Bone marrow aspirate smear — 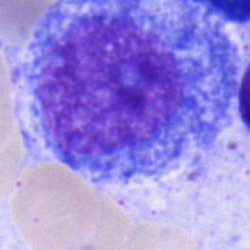
Cell — progranulocyte.